Bone marrow aspirate smear:
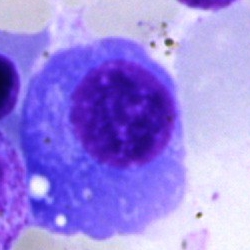
Specimen: bone marrow smear.
Cell type: plasma cell.